Bone marrow aspirate smear.
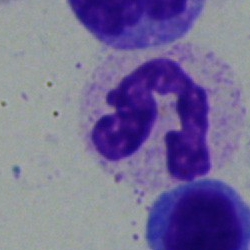

Cell — polymorphonuclear neutrophil.